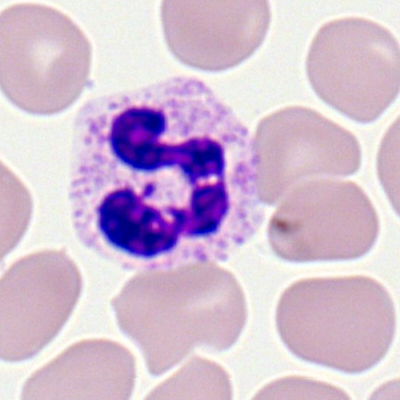Peripheral blood smear showing a polymorphonuclear neutrophil.